Bone marrow smear — 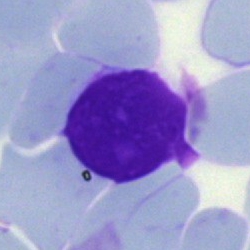 The cell is artifact.